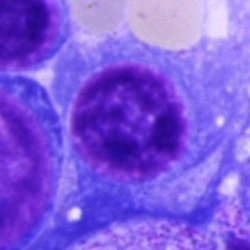
Q: What type of cell is this?
A: This is a plasma cell.